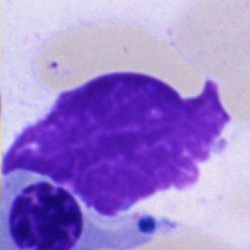Morphological class: artefact.